40× oil immersion; field centered on one cell; bone marrow smear.
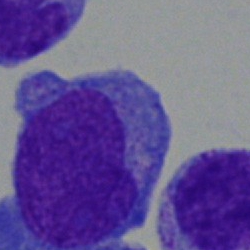 This is a blast.